Bone marrow smear · image size 250×250
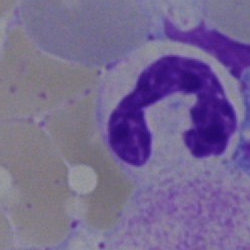 Cell = neutrophil (segmented).